Brightfield, 40× oil-immersion objective · bone marrow aspirate smear: 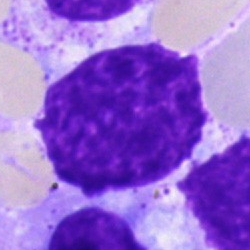Cell at the center identified as an artifact.